May-Grünwald-Giemsa/Pappenheim stain. Bone marrow smear:
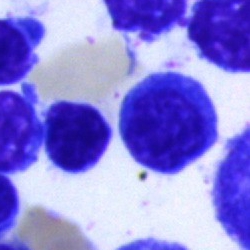

Q: Which cell type is shown here?
A: Lymphocyte.